250 by 250 pixels · bone marrow smear · field centered on one cell
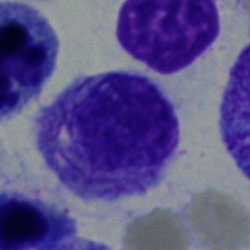 Morphological class: faggot cell.